Bone marrow smear.
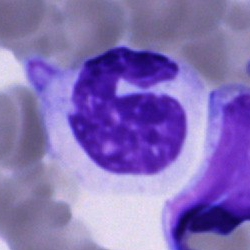

Cell type: neutrophil (segmented).